Bone marrow smear.
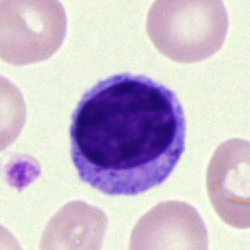

Specimen: bone marrow aspirate smear.
Morphological class: lymphocyte.
Lineage: lymphoid.